Bone marrow smear:
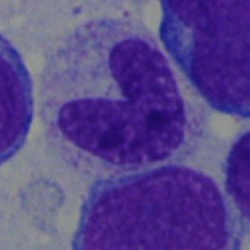

Stab cell.